250×250 · brightfield, 40× oil-immersion objective · bone marrow smear.
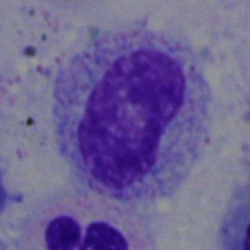Band-form neutrophil.